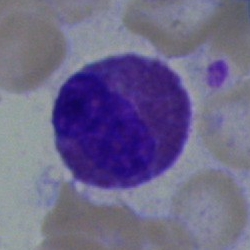 Morphology consistent with an eosinophil.